Bone marrow smear:
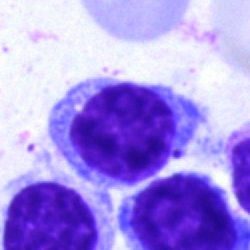

Showing a lymphocyte.